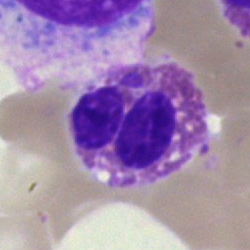
Q: What cell is this?
A: Eosinophil.